Peripheral blood smear
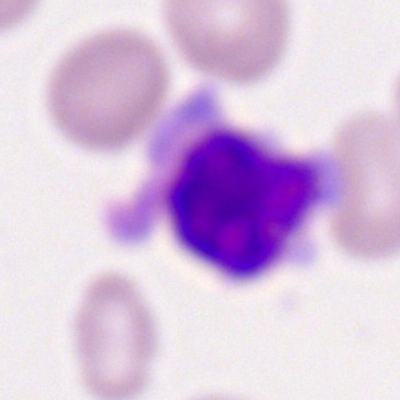

Morphology consistent with a typical lymphocyte.